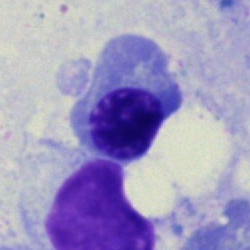

The morphological class is erythroblast.